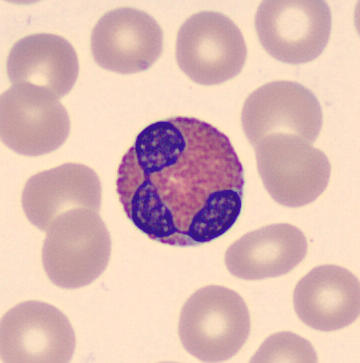
Q: Identify the cell.
A: It is an eosinophilic granulocyte.

Acquisition: Automated cell imaging (CellaVision DM96) · peripheral blood smear.